Bone marrow aspirate smear · 40× oil immersion
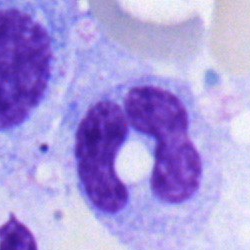

Specimen: bone marrow smear.
Cell type: neutrophil (segmented).
Lineage: myeloid.